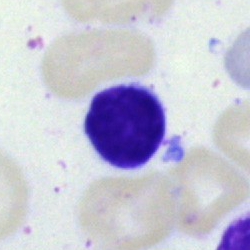

This is a lymphocyte.